Image size 250×250; bone marrow smear: 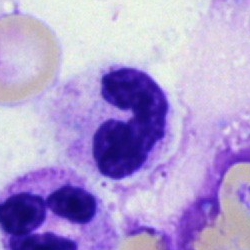 Specimen: bone marrow smear.
Cell: stab cell.